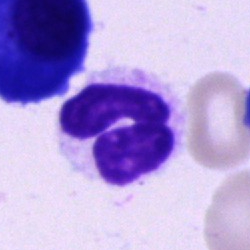The classification is neutrophil (segmented).